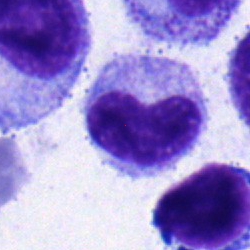
{"cell_type": "metamyelocyte", "lineage": "myeloid"}